40× oil immersion · bone marrow aspirate smear · May-Grünwald-Giemsa stain
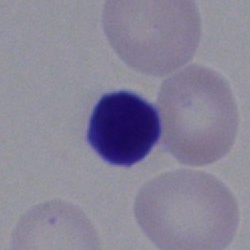 The classification is lymphocyte.